Bone marrow aspirate smear:
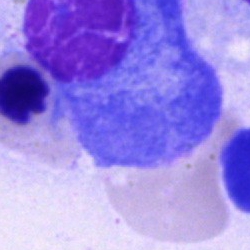The cell shown is a plasmacyte.